Field centered on one cell. Bone marrow smear. Brightfield, 40× oil-immersion objective — 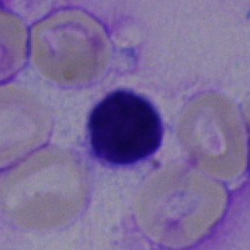 Cell type = lymphocyte.